Bone marrow smear; May-Grünwald-Giemsa/Pappenheim stain — 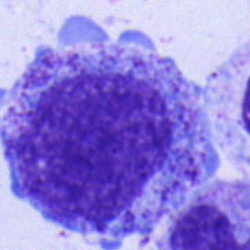Morphology consistent with a promyelocyte.